Bone marrow smear. Pappenheim-stained
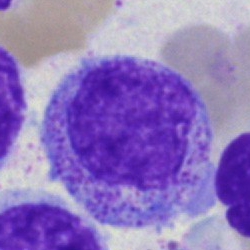

Q: What is shown here?
A: A myelocyte.